Bone marrow smear; brightfield, 40× oil-immersion objective; field centered on one cell — 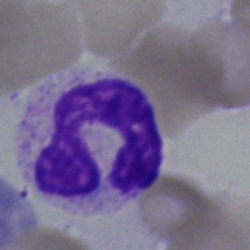

Q: What is shown here?
A: A segmented neutrophil.